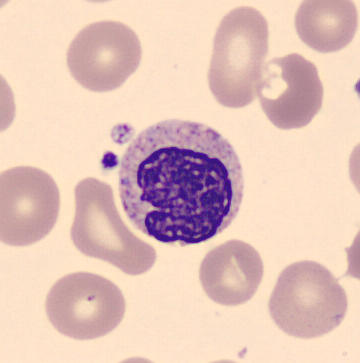
Showing a metamyelocyte.